Peripheral blood smear. 400 by 400 pixels. 100× oil immersion, 14.14 px/µm
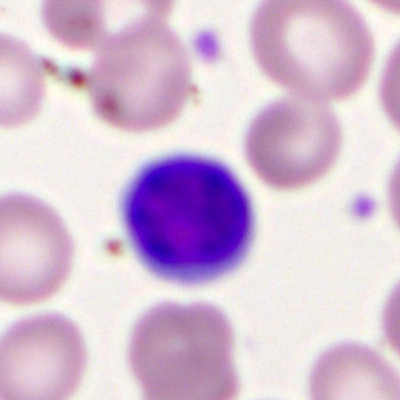 Q: What type of cell is this?
A: Lymphocyte.